Bone marrow smear · 250 by 250 pixels:
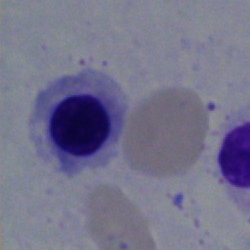
The cell is nucleated red blood cell.